Bone marrow aspirate smear:
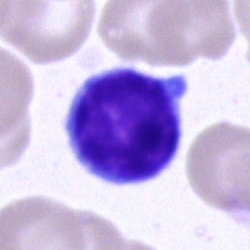

A lymphocyte.